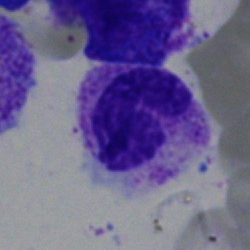Q: Identify the cell.
A: Neutrophil (band).